Bone marrow smear: 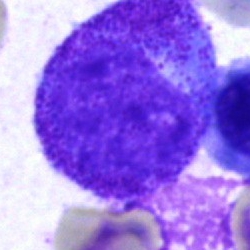
Promyelocyte.